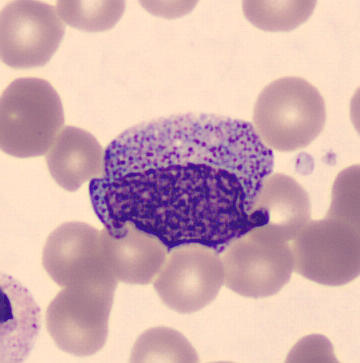

Impression — myelocyte.

Preparation: Peripheral blood smear · MGG stain.